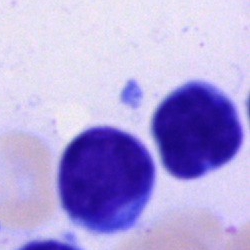Q: Identify the cell.
A: It is a lymphocyte.